May-Grünwald-Giemsa/Pappenheim stain · bone marrow smear: 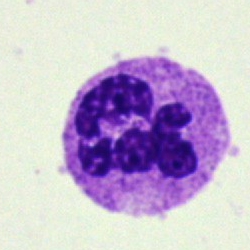 Cell type — neutrophil (segmented).